Bone marrow smear — 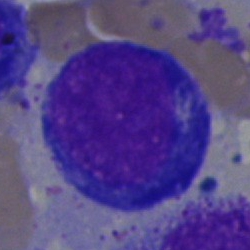
Morphological class: pronormoblast.